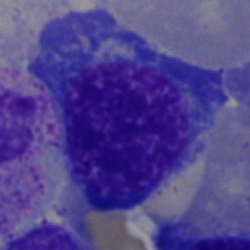Morphology consistent with an erythroblast.